Peripheral blood film: 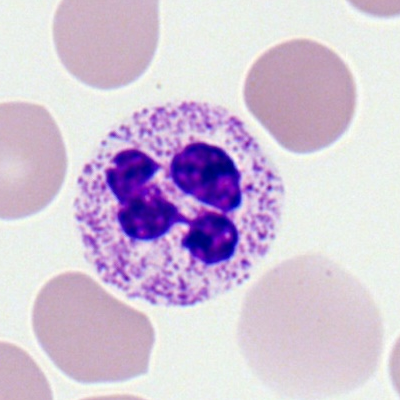
Morphological class: polymorphonuclear neutrophil.